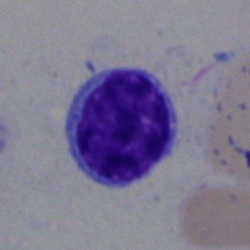Cell at the center identified as a lymphocyte.